Bone marrow smear.
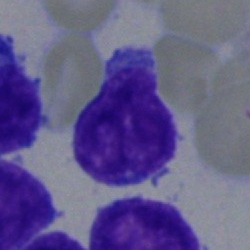

Cell at the center identified as a blast.